Image size 250×250. Brightfield microscopy, 40× oil immersion. Bone marrow aspirate smear.
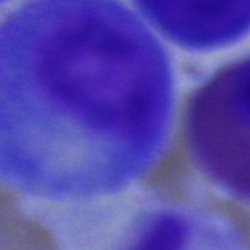 Morphology consistent with a progranulocyte.